MGG-stained; bone marrow smear; 40× objective, oil immersion.
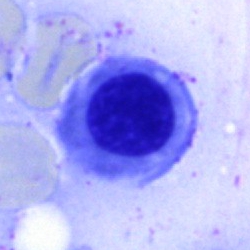 Impression → nucleated red blood cell.